Bone marrow aspirate smear:
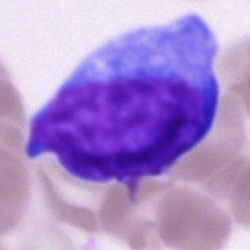Classification = blast.